Bone marrow smear — 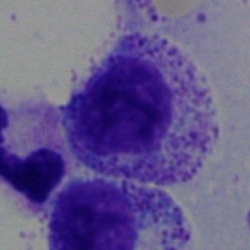Q: What cell is this?
A: A myelocyte.